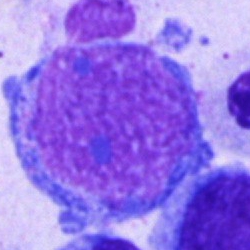 Artefact.